Bone marrow aspirate smear; 250×250; May-Grünwald-Giemsa stain
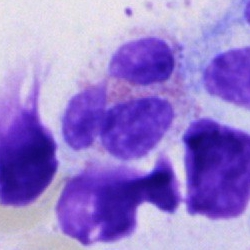 Morphology consistent with an eosinophilic granulocyte.